Bone marrow smear
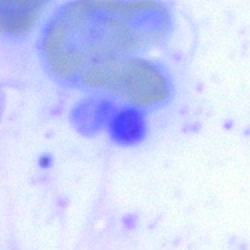Specimen: bone marrow aspirate smear.
Cell type: artifact.